May-Grünwald-Giemsa stain · bone marrow aspirate smear:
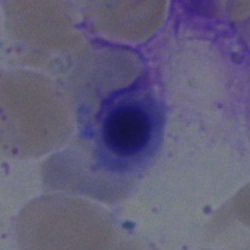

{"cell_type": "erythroblast", "lineage": "erythroid"}